Bone marrow smear
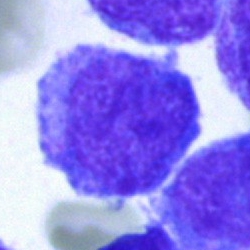Blast.